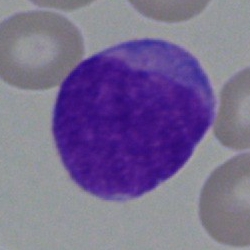 This is a blast.